Bone marrow aspirate smear
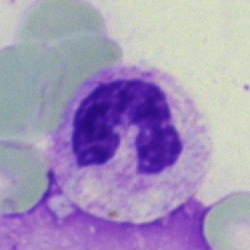Specimen: bone marrow aspirate smear.
Cell type: polymorphonuclear neutrophil.
Lineage: myeloid.